Bone marrow aspirate smear. Cell of interest centered in the field.
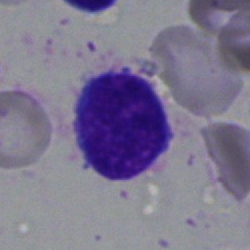

Showing a lymphocyte.